Image size 250×250; bone marrow smear; May-Grünwald-Giemsa/Pappenheim stain
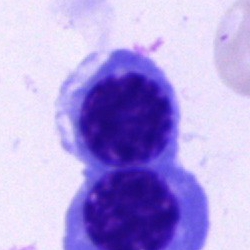 A nucleated red cell.